Cropped around one cell; bone marrow smear; 250×250 px
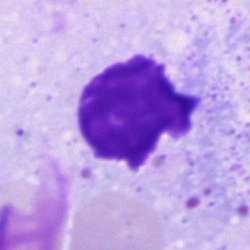
Cell type = artefact.